Bone marrow aspirate smear · 250×250 px · May-Grünwald-Giemsa/Pappenheim stain — 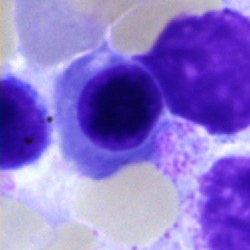
Impression → nucleated red blood cell.